Peripheral blood smear
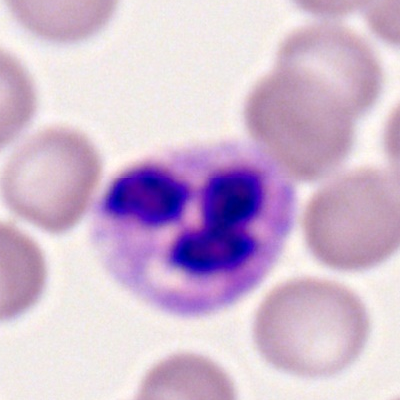Impression → segmented neutrophil.